Peripheral blood smear · Romanowsky stain:
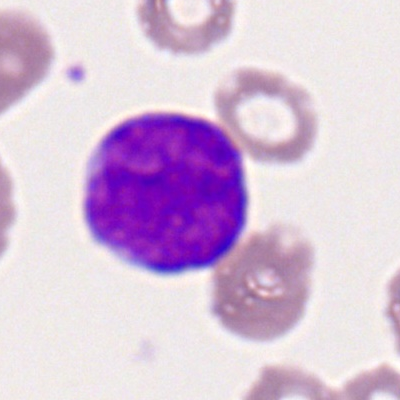Q: Which cell type is shown here?
A: Myeloblast.